Bone marrow aspirate smear · May-Grünwald-Giemsa/Pappenheim stain · cell of interest centered in the field: 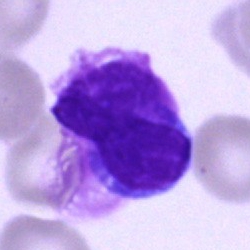Q: What is shown here?
A: This is a lymphocyte.